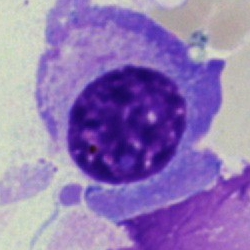 Cell type: plasmacyte.